Bone marrow aspirate smear:
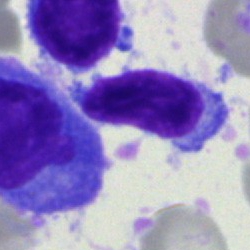

Classification: lymphocyte.